Bone marrow aspirate smear · single-cell crop · 40× oil immersion.
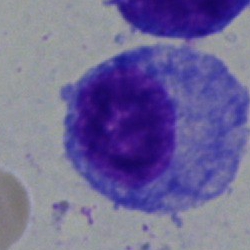

This is a promyelocyte.